Peripheral blood film: 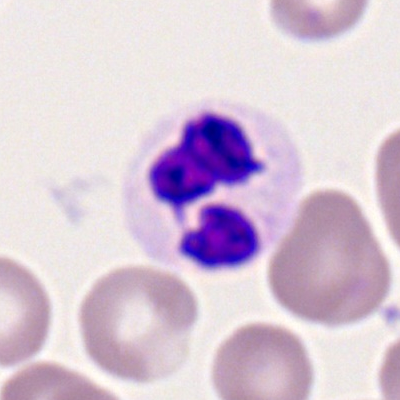
Cell at the center identified as a segmented neutrophil.